Bone marrow aspirate smear
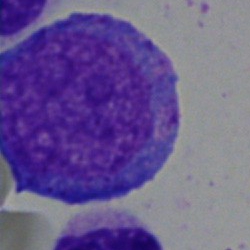
Progranulocyte.